Bone marrow aspirate smear: 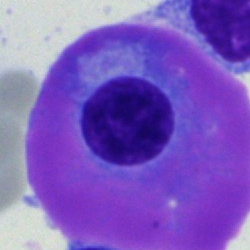
Impression — plasmacyte.